Bone marrow aspirate smear · cell of interest centered in the field.
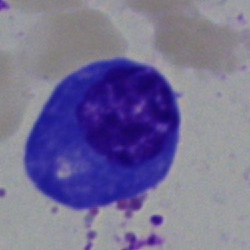

Plasmacyte.